Bone marrow smear · brightfield, 40× oil-immersion objective · cell of interest centered in the field
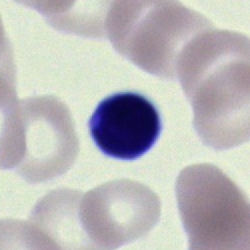 Cell at the center identified as a lymphocyte.